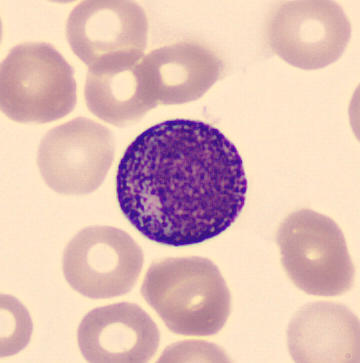

Impression — promyelocyte. Image: CellaVision DM96 digital cell image. Peripheral blood film.